Bone marrow aspirate smear — 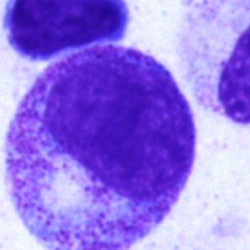Morphological class — myelocyte.